250×250 px. Bone marrow aspirate smear
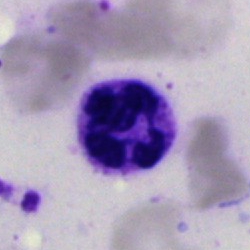Morphology consistent with a segmented neutrophil.